Bone marrow aspirate smear: 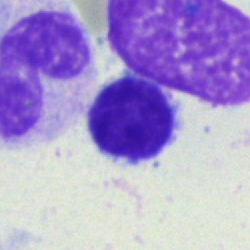 Specimen: bone marrow smear.
Cell type: lymphocyte.
Lineage: lymphoid.